MGG-stained. Single-cell crop. Bone marrow aspirate smear: 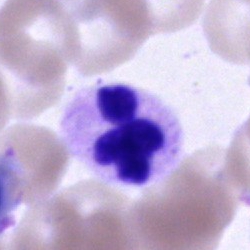

Q: What is shown here?
A: Segmented neutrophil.